Bone marrow aspirate smear. Brightfield microscopy, 40× oil immersion.
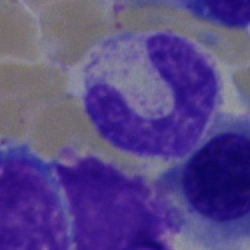Q: Identify the cell.
A: It is a band-form neutrophil.